Bone marrow aspirate smear
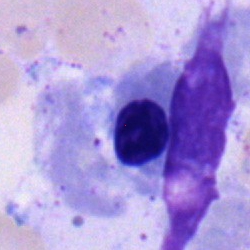

Erythroblast.